Bone marrow aspirate smear:
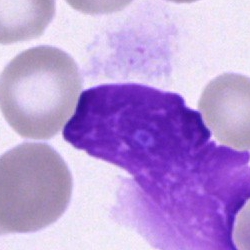
Cell = artefact.